Bone marrow aspirate smear — 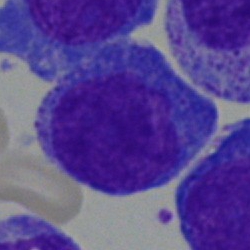Morphology consistent with a blast.